Bone marrow aspirate smear: 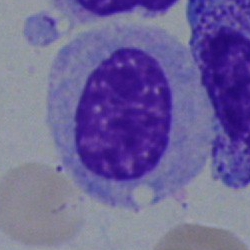 A myelocyte.